Pappenheim-stained · 250×250 · bone marrow aspirate smear.
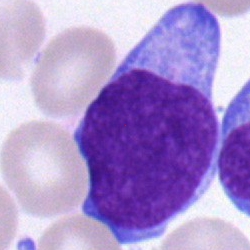 Cell type — blast cell.